Pappenheim-stained · bone marrow aspirate smear: 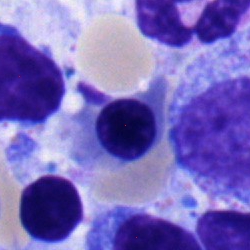This is a nucleated red cell.